Bone marrow smear.
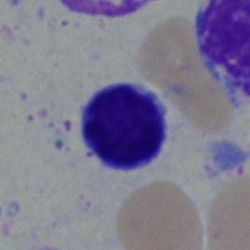Specimen: bone marrow aspirate smear.
Cell type: lymphocyte.